Cell of interest centered in the field · bone marrow smear — 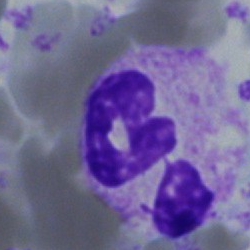Polymorphonuclear neutrophil.